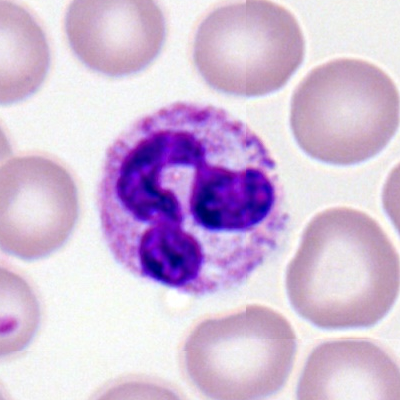Peripheral blood smear showing a neutrophil (segmented).